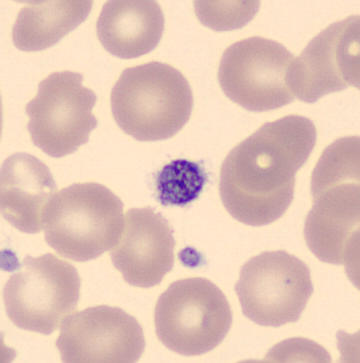

Peripheral blood smear.

Morphological class = platelet.